Bone marrow smear.
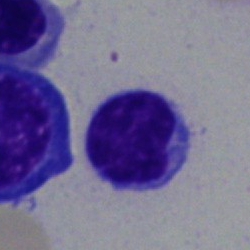 Showing a lymphocyte.